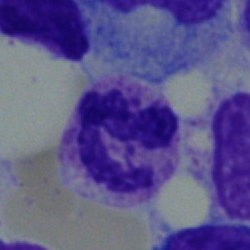

Single-cell crop from a bone marrow smear: neutrophil (segmented).